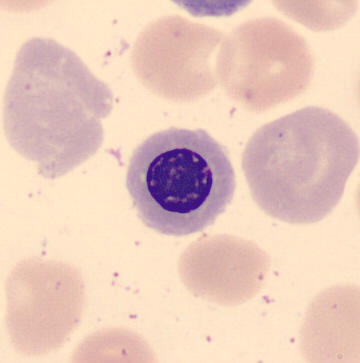 Peripheral blood smear.
The morphological class is normoblast.